Cell of interest centered in the field. Bone marrow aspirate smear — 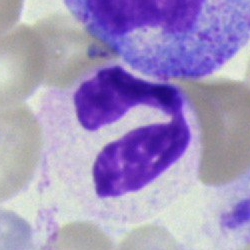

The cell is neutrophil (segmented).